Bone marrow smear
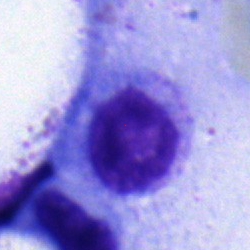
Classification — myelocyte.